Bone marrow aspirate smear.
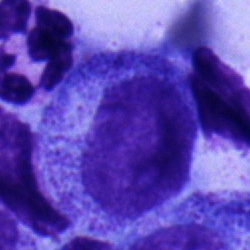The cell shown is a progranulocyte.